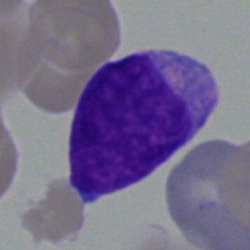 Impression → blast.